Brightfield, 40× oil-immersion objective; bone marrow aspirate smear
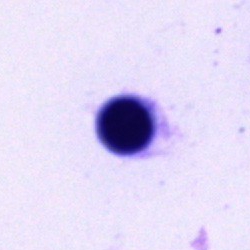

Cell type — unidentifiable cell.